Cropped around one cell. Bone marrow aspirate smear
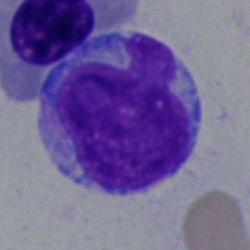
Specimen: bone marrow smear.
Cell: blast cell.